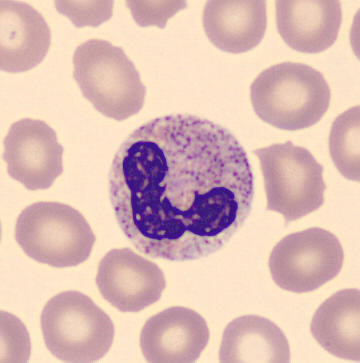Peripheral blood film. Image size 360×363. Cell of interest centered in the field.

Impression → neutrophil (segmented).